Pappenheim-stained; bone marrow smear; 250×250 px — 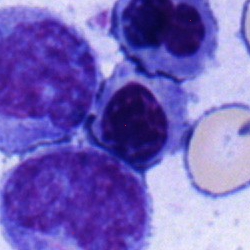
{"cell_type": "nucleated red blood cell", "lineage": "erythroid"}